Bone marrow aspirate smear: 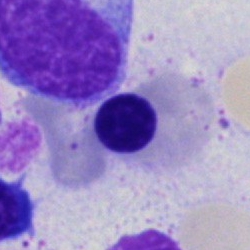Specimen: bone marrow aspirate smear.
Cell type: normoblast.